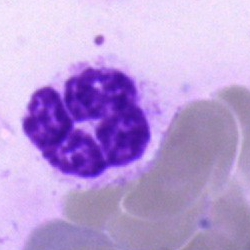Specimen: bone marrow smear.
Morphological class: segmented neutrophil.
Lineage: myeloid.